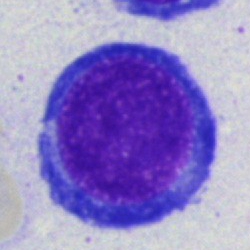 Specimen: bone marrow aspirate smear.
Morphological class: proerythroblast.
Lineage: erythroid.